Bone marrow smear. Field centered on one cell. May-Grünwald-Giemsa/Pappenheim stain: 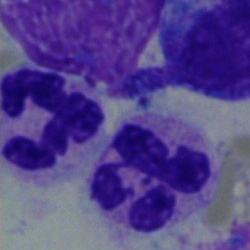 A segmented neutrophil.